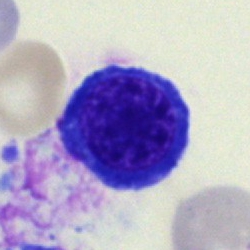
Morphology → erythroblast.